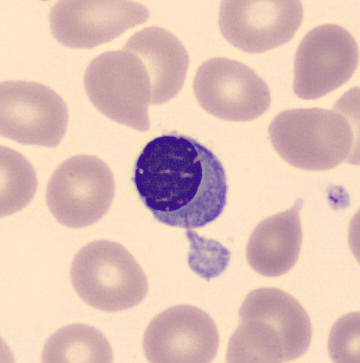
Morphology — normoblast.